40× objective, oil immersion · 250×250 px · bone marrow aspirate smear — 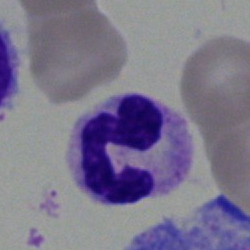The cell type is neutrophil (segmented).